Bone marrow aspirate smear; cell of interest centered in the field; brightfield, 40× oil-immersion objective: 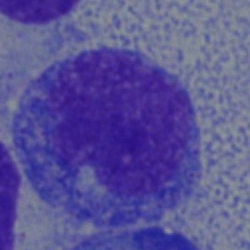The cell is monocyte.